Bone marrow aspirate smear — 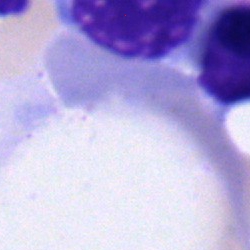

Q: Identify the cell.
A: It is a nucleated red cell.